Bone marrow aspirate smear:
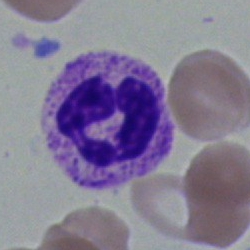
The morphological class is neutrophil (segmented).